Bone marrow aspirate smear.
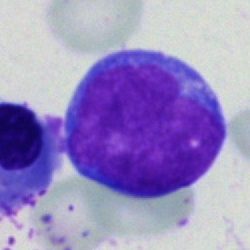
{"cell_type": "blast cell"}